Bone marrow smear: 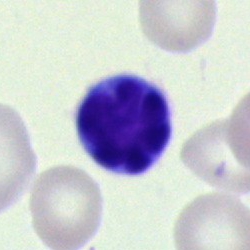 Classification = lymphocyte.